Peripheral blood film
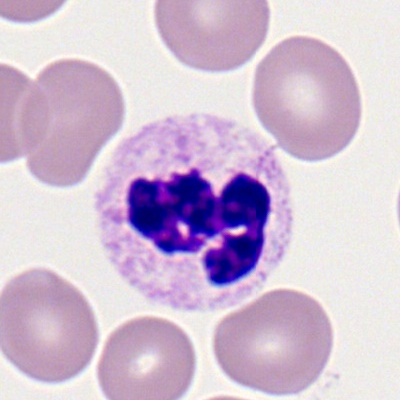

Cell: polymorphonuclear neutrophil.